Bone marrow aspirate smear:
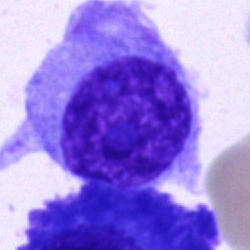 Plasma cell.